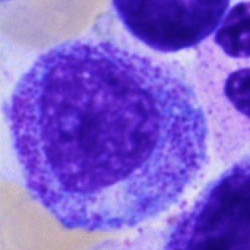
Showing a progranulocyte.